Bone marrow smear
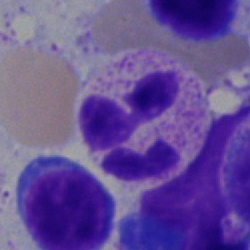
The cell shown is a neutrophil (segmented).